Single-cell crop; bone marrow smear: 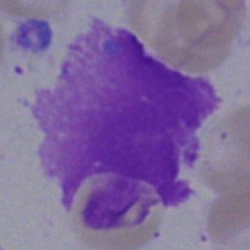
Cell — artefact.